Bone marrow smear:
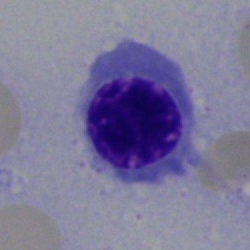This is a nucleated red blood cell.